Bone marrow smear — 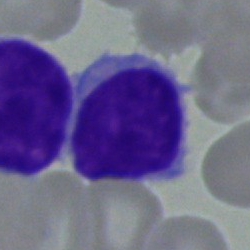

This is a lymphocyte.